Bone marrow smear · 250×250 px
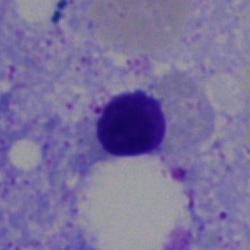Morphology → normoblast.